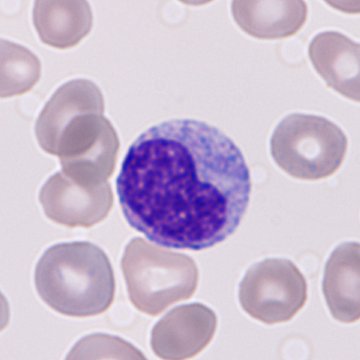 This is an immature granulocyte (promyelocyte, myelocyte or metamyelocyte).
Image: Peripheral blood smear.